Bone marrow smear:
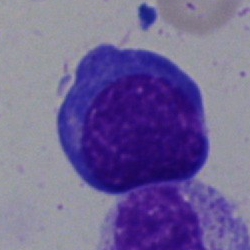
Impression — normoblast.